Bone marrow aspirate smear; cell of interest centered in the field: 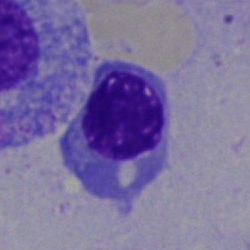 The cell is normoblast.